MGG-stained; bone marrow aspirate smear: 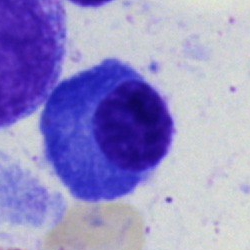
This is a plasma cell.